Bone marrow smear. MGG-stained
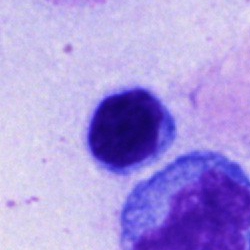
Classification — lymphocyte.